Bone marrow smear.
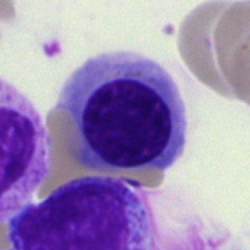 Nucleated red blood cell.